Bone marrow smear:
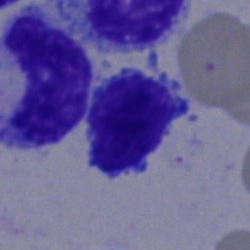

Cell at the center identified as a lymphocyte.